Bone marrow smear. Pappenheim-stained.
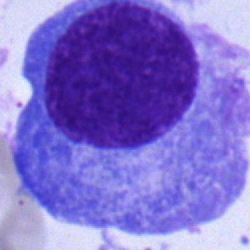Showing a plasmacyte.